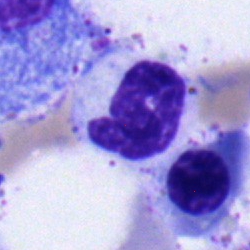Impression → stab cell.